Bone marrow smear.
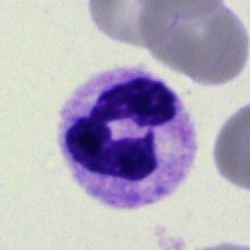Q: What type of cell is this?
A: Polymorphonuclear neutrophil.